Peripheral blood film; 100× objective, oil immersion; Romanowsky-type stain:
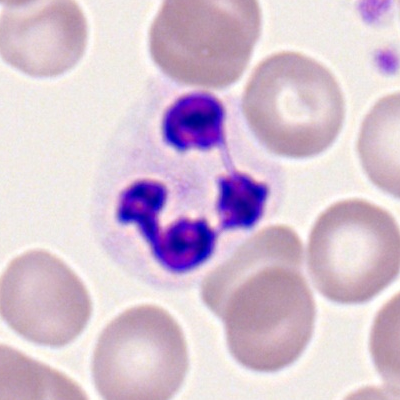

Q: What type of cell is this?
A: Neutrophil (segmented).